Bone marrow smear.
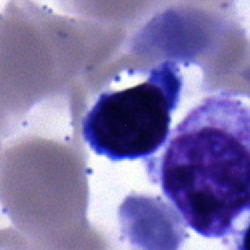

Impression → lymphocyte.